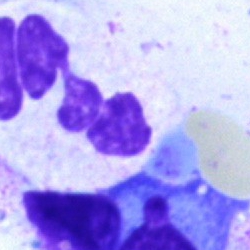

Bone marrow aspirate smear, cell at the center — artifact.